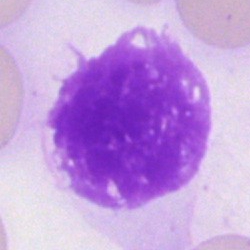Artefact.